Bone marrow aspirate smear; 40× objective, oil immersion
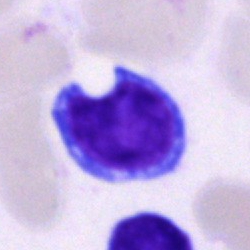
Morphology → lymphocyte.